Peripheral blood film — 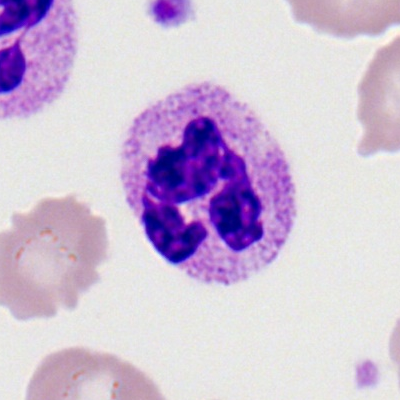Morphological class: polymorphonuclear neutrophil.